Bone marrow aspirate smear.
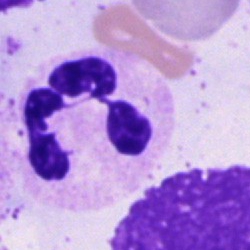

Classification: neutrophil (segmented).